Brightfield, 40× oil-immersion objective; bone marrow smear; cell of interest centered in the field.
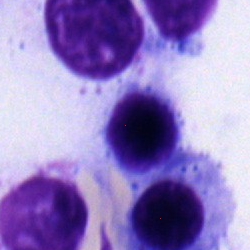 Specimen: bone marrow aspirate smear.
Cell: lymphocyte.
Lineage: lymphoid.